40× oil immersion; bone marrow smear — 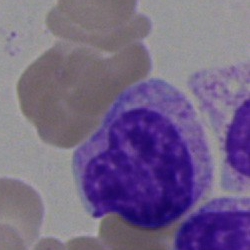
Myelocyte.